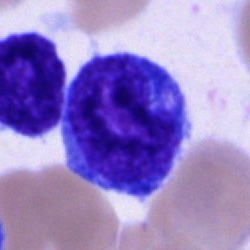
Specimen: bone marrow aspirate smear.
Cell type: blast.